Bone marrow aspirate smear · single-cell crop · brightfield microscopy, 40× oil immersion
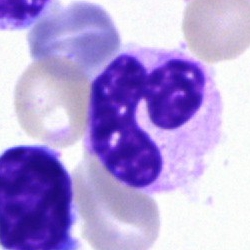
A segmented neutrophil.